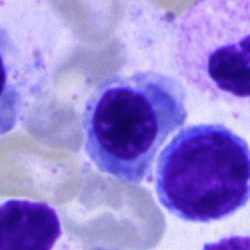Specimen: bone marrow smear.
Classification: nucleated red blood cell.